Bone marrow smear · 250×250 px: 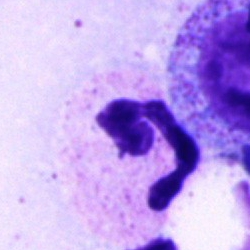 {"cell_type": "eosinophil", "lineage": "myeloid"}